Bone marrow aspirate smear.
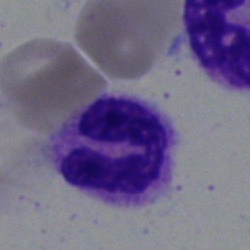 Showing a segmented neutrophil.